Bone marrow smear; 250 by 250 pixels
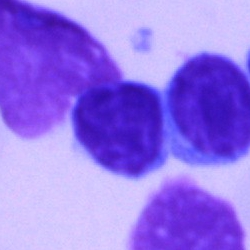

Cell — lymphocyte.